Brightfield, 40× oil-immersion objective. Bone marrow aspirate smear: 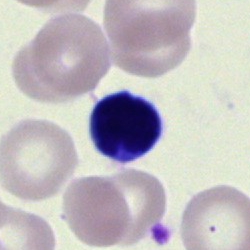
{"cell_type": "lymphocyte", "lineage": "lymphoid"}